Bone marrow smear
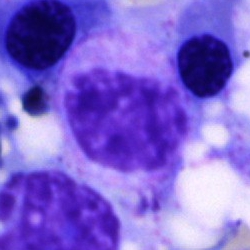Q: What is shown here?
A: Artefact.